Peripheral blood film: 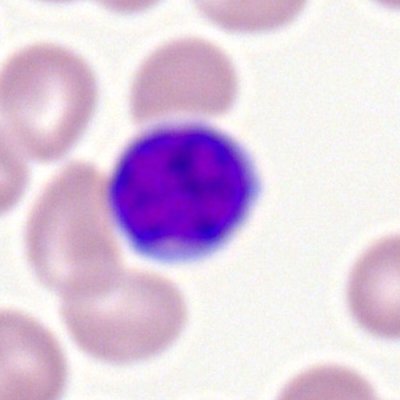
Classification: lymphocyte.